360×363 px. Peripheral blood film — 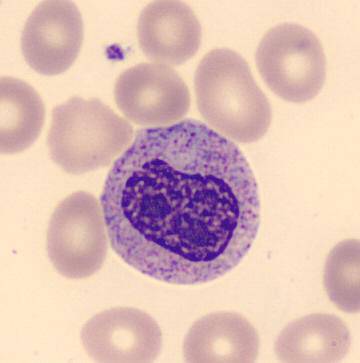
Q: Identify the cell.
A: Myelocyte.